Peripheral blood smear; 100× oil immersion; 400 by 400 pixels
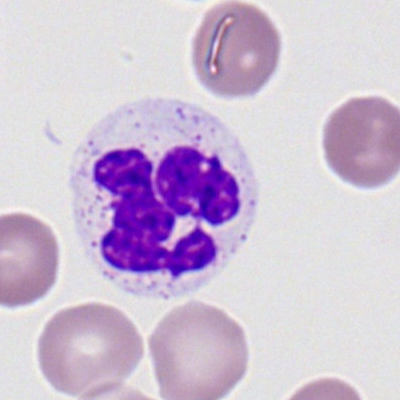 Morphology — neutrophil (segmented).